Bone marrow aspirate smear · Pappenheim-stained.
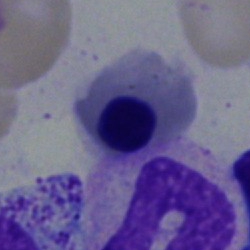
Specimen: bone marrow smear.
Cell: nucleated red blood cell.
Lineage: erythroid.